Bone marrow aspirate smear
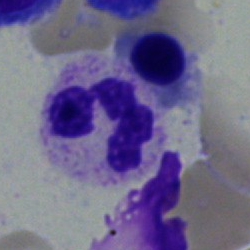

Classification — segmented neutrophil.